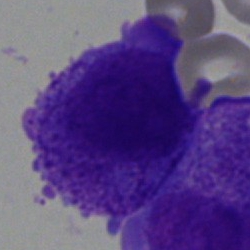 Q: What is the morphological classification of this cell?
A: It is a blast.